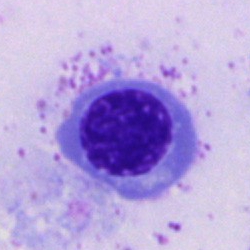

Single-cell crop from a bone marrow smear: nucleated red blood cell.